Bone marrow aspirate smear
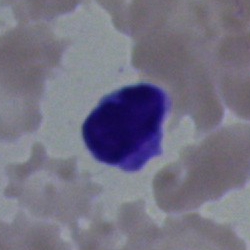Showing a lymphocyte.